400×400. Cell of interest centered in the field. Peripheral blood film
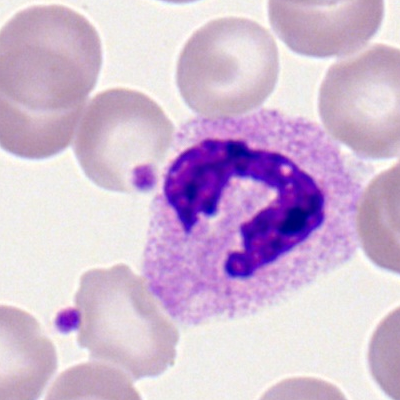
Cell at the center identified as a neutrophil (segmented).